Bone marrow aspirate smear: 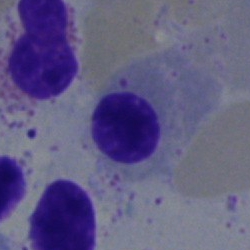
Showing an erythroblast.